Bone marrow smear.
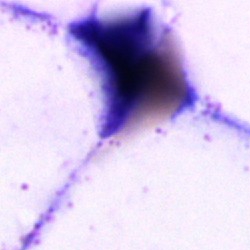 Specimen: bone marrow smear.
Classification: artefact.